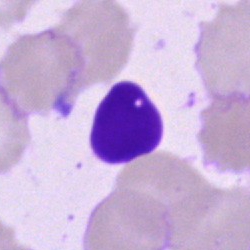
Cell type — artifact.